Bone marrow smear.
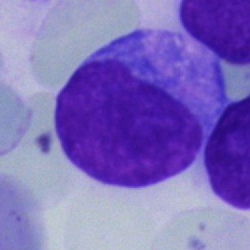 Specimen: bone marrow aspirate smear.
Cell: blast cell.